Bone marrow aspirate smear · 250 by 250 pixels · cell of interest centered in the field.
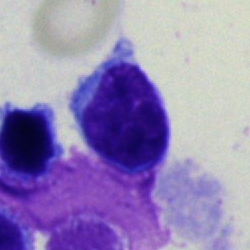Specimen: bone marrow smear.
Cell type: lymphocyte.
Lineage: lymphoid.